Bone marrow aspirate smear
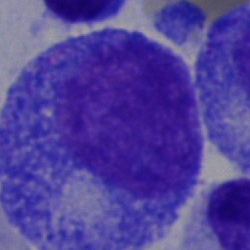Q: What is shown here?
A: It is a promyelocyte.